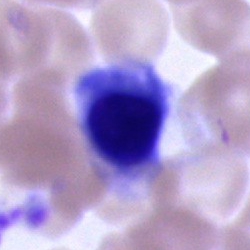

Classification — unidentifiable cell.